Image size 250×250 · bone marrow smear.
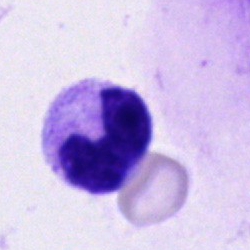

{"cell_type": "stab cell", "lineage": "myeloid"}